Bone marrow aspirate smear:
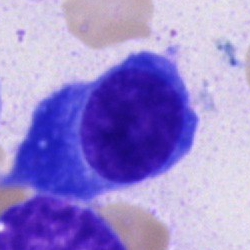 Plasmacyte.